Brightfield microscopy, 40× oil immersion; bone marrow aspirate smear; May-Grünwald-Giemsa/Pappenheim stain:
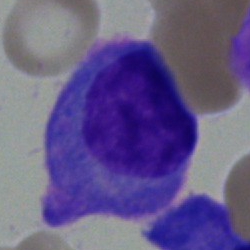 Q: Which cell type is shown here?
A: This is a plasma cell.